Cell of interest centered in the field; bone marrow aspirate smear.
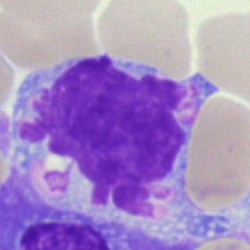
{"cell_type": "artefact"}